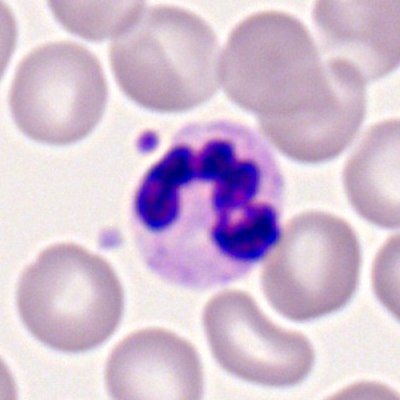

Cell at the center identified as a segmented neutrophil.